Romanowsky stain. Peripheral blood smear.
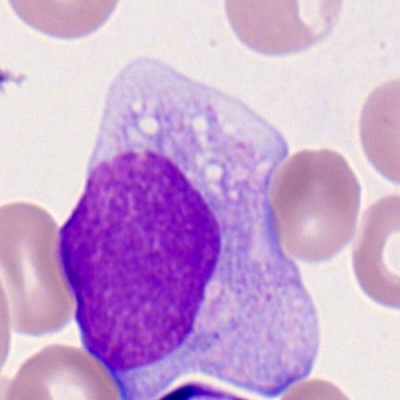{"cell_type": "monocyte", "lineage": "myeloid"}